Bone marrow smear — 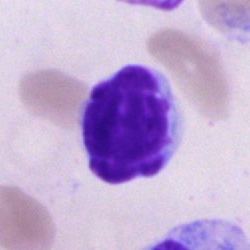 Specimen: bone marrow aspirate smear.
Cell type: lymphocyte.
Lineage: lymphoid.